Field centered on one cell; bone marrow smear; MGG-stained
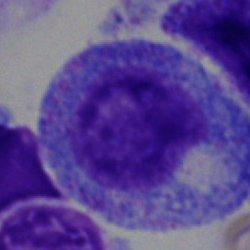
Cell type — promyelocyte.